Brightfield, 40× oil-immersion objective. Pappenheim-stained. Bone marrow smear — 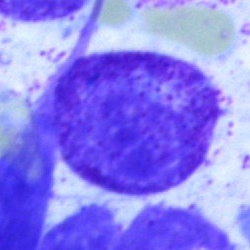 Myelocyte.